40× objective, oil immersion · bone marrow aspirate smear — 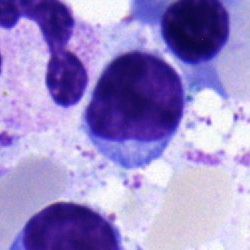A lymphocyte.